Bone marrow aspirate smear · field centered on one cell.
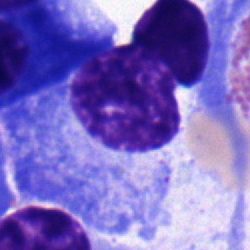

Morphology → plasma cell.